Field centered on one cell. Bone marrow aspirate smear — 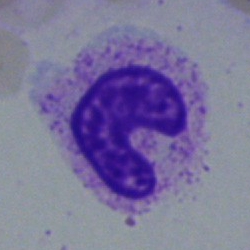{"cell_type": "stab cell", "lineage": "myeloid"}